Bone marrow aspirate smear: 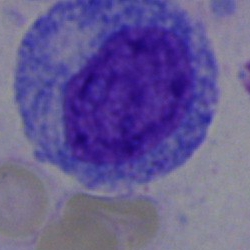 Q: What is shown here?
A: It is a promyelocyte.